Bone marrow aspirate smear · MGG-stained — 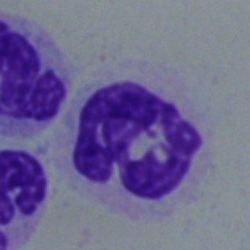

Specimen: bone marrow aspirate smear.
Cell type: polymorphonuclear neutrophil.